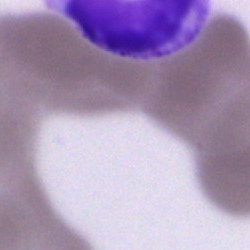

Specimen: bone marrow aspirate smear.
Cell type: unidentifiable cell.